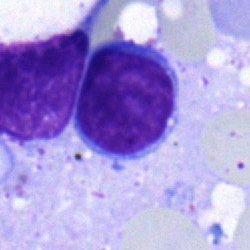Bone marrow smear showing a lymphocyte.